Bone marrow smear:
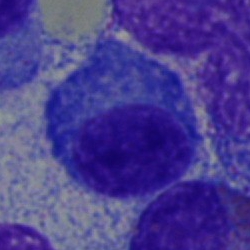 Classification — plasmacyte.